Bone marrow aspirate smear:
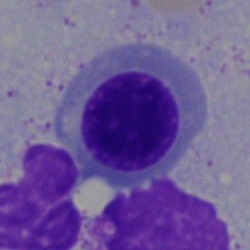 The classification is nucleated red blood cell.